Bone marrow smear:
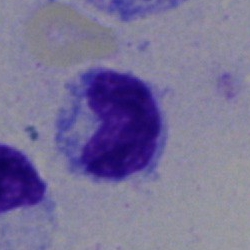Specimen: bone marrow aspirate smear.
Cell type: neutrophil (band).
Lineage: myeloid.